Bone marrow aspirate smear.
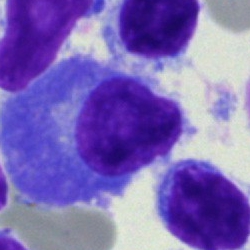
Cell: plasmacyte.